Bone marrow aspirate smear — 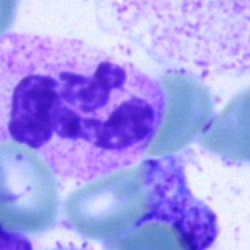
Morphological class = neutrophil (segmented).